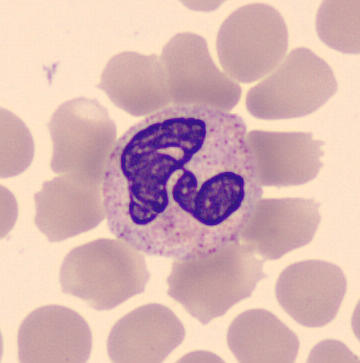
{"cell_type": "neutrophil (segmented)", "lineage": "myeloid"}